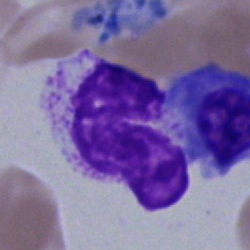 An artefact on a bone marrow smear.